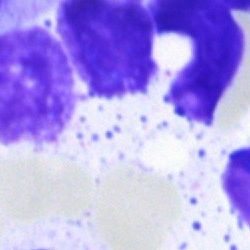Q: What is shown here?
A: It is an artefact.